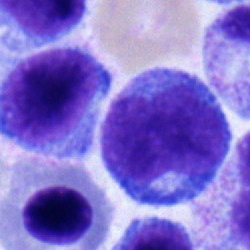 The cell is monocyte.